Bone marrow smear: 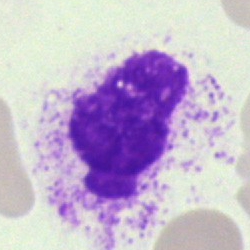

An unidentifiable cell.